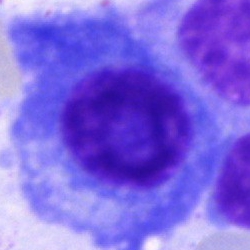

Specimen: bone marrow smear.
Cell type: plasmacyte.